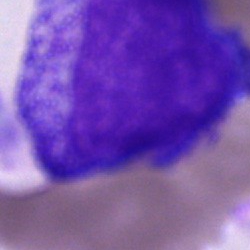 The cell type is promyelocyte.